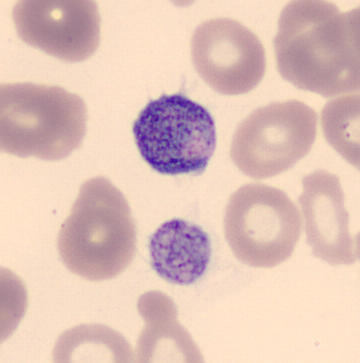

360×363 px. MGG stain. Peripheral blood film. This is a thrombocyte.